Bone marrow aspirate smear — 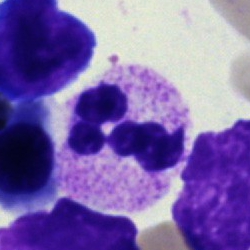Segmented neutrophil.